400 by 400 pixels; peripheral blood smear:
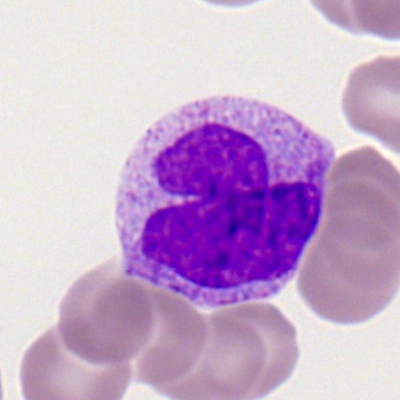
The cell shown is a monocyte.